Bone marrow smear — 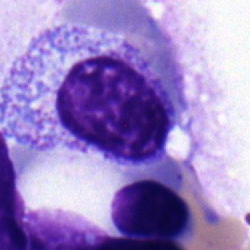
This is a myelocyte.